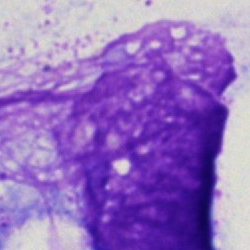

An artifact.